Bone marrow aspirate smear — 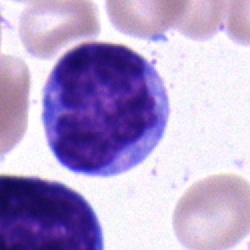
Cell = monocyte.